Brightfield, 40× oil-immersion objective · bone marrow smear: 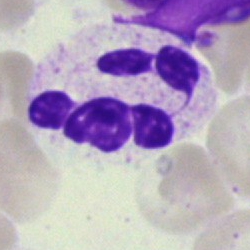
Impression → segmented neutrophil.